Bone marrow aspirate smear: 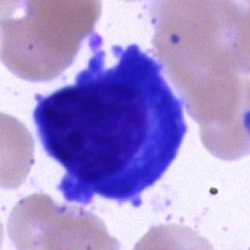

Q: What is shown here?
A: It is a plasma cell.